May-Grünwald-Giemsa stain · bone marrow smear.
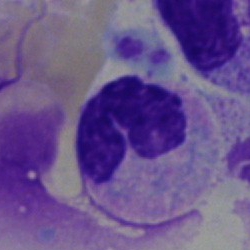

The morphological class is segmented neutrophil.